Cropped around one cell; bone marrow aspirate smear; brightfield microscopy, 40× oil immersion
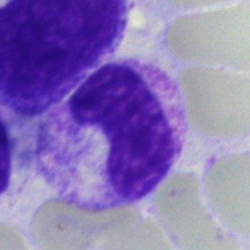
Q: What type of cell is this?
A: It is a band neutrophil.